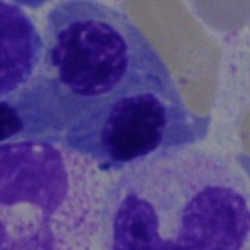
Specimen: bone marrow smear.
Morphological class: erythroblast.
Lineage: erythroid.